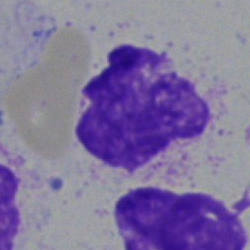

Morphological class: artifact.